Bone marrow aspirate smear
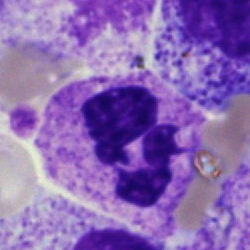
Showing a polymorphonuclear neutrophil.